May-Grünwald-Giemsa/Pappenheim stain. Cropped around one cell. Bone marrow smear: 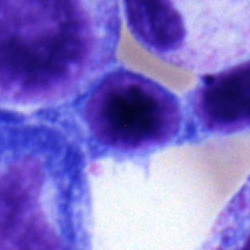Q: Which cell type is shown here?
A: This is a lymphocyte.